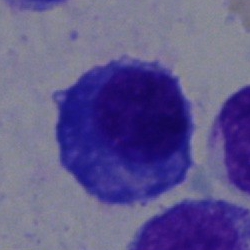 Bone marrow aspirate smear, cell at the center — plasma cell.